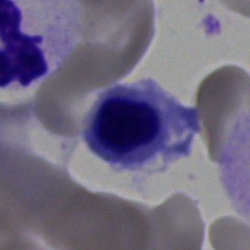 Impression — normoblast.